250×250 px. Field centered on one cell. Bone marrow aspirate smear.
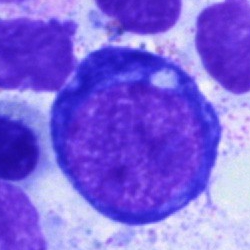
Showing a proerythroblast.